Bone marrow smear; brightfield microscopy, 40× oil immersion; single-cell crop — 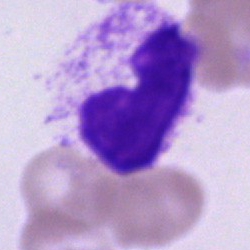 Specimen: bone marrow aspirate smear.
Classification: stab cell.